MGG-stained. Bone marrow smear.
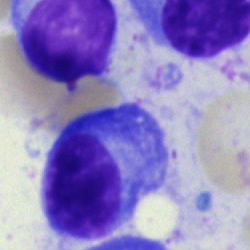

Morphology consistent with a plasma cell.